Bone marrow smear.
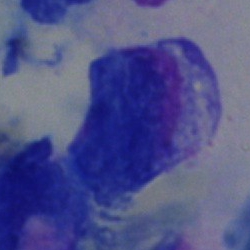 Impression — artifact.